Bone marrow aspirate smear · cropped around one cell — 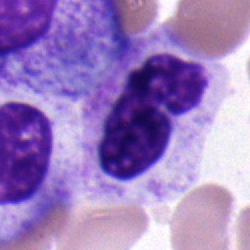Neutrophil (band).